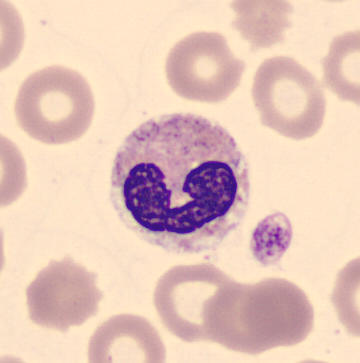 Cell = band neutrophil.